Bone marrow aspirate smear. 250×250 px
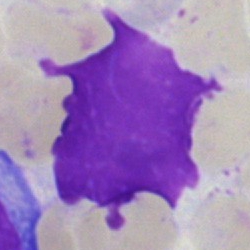

Q: What is shown here?
A: This is an artefact.